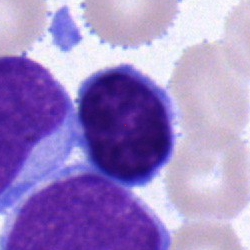
Morphology consistent with a lymphocyte.